Peripheral blood film
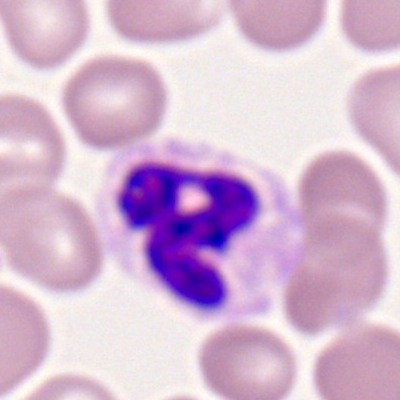Cell type: neutrophil (segmented).